Bone marrow smear
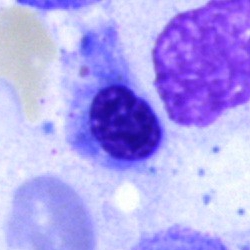 Morphology consistent with a normoblast.